Bone marrow smear. 250 by 250 pixels. Brightfield, 40× oil-immersion objective — 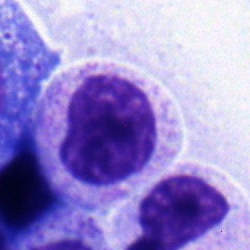 Morphological class — myelocyte.